Bone marrow smear · brightfield microscopy, 40× oil immersion — 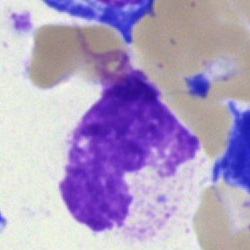

Specimen: bone marrow aspirate smear.
Classification: artefact.